Cell of interest centered in the field; bone marrow smear.
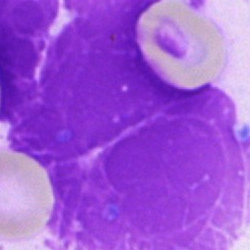Q: What is shown here?
A: An artifact.